Bone marrow smear: 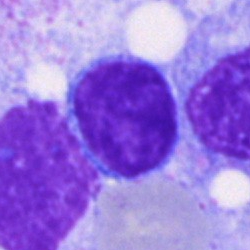 Q: What type of cell is this?
A: This is a lymphocyte.